Bone marrow aspirate smear.
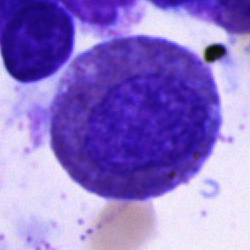 Specimen: bone marrow smear.
Morphological class: eosinophil.